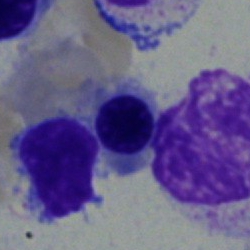

Morphological class — nucleated red blood cell.